Peripheral blood film: 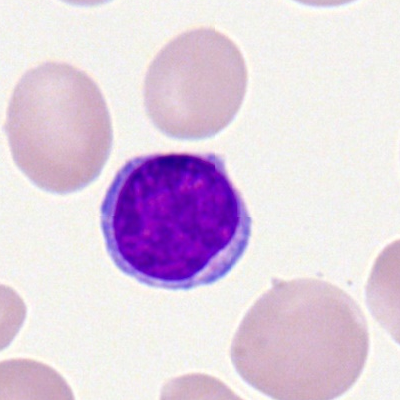 Classification: typical lymphocyte.